250×250 px. Bone marrow aspirate smear
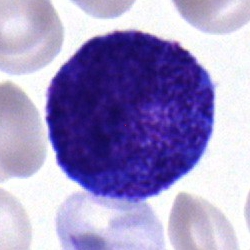

Impression — promyelocyte.